Bone marrow smear — 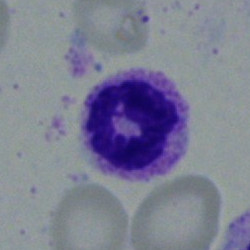Morphology consistent with a segmented neutrophil.